Pappenheim-stained · bone marrow smear · 40× objective, oil immersion.
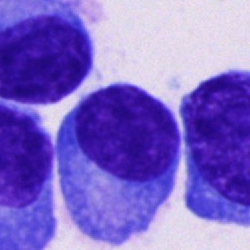Morphology — plasma cell.